250 by 250 pixels. Bone marrow smear.
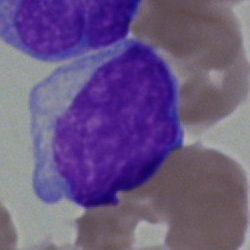
Cell at the center identified as a blast.